Bone marrow aspirate smear
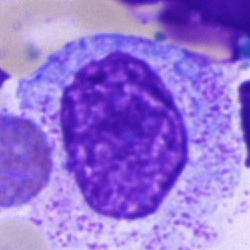 Impression → progranulocyte.